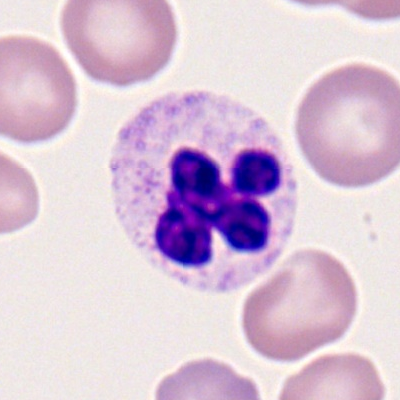
Specimen: peripheral blood film.
Classification: neutrophil (segmented).
Lineage: myeloid.